MGG stain; peripheral blood smear.
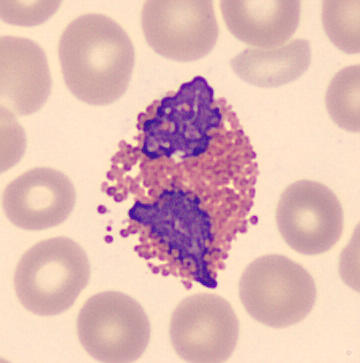Specimen: peripheral blood smear.
Classification: eosinophil.
Lineage: myeloid.